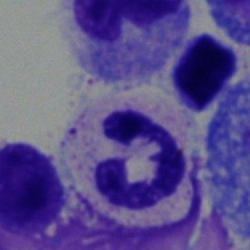
Classification — polymorphonuclear neutrophil.